Brightfield, 100× oil-immersion objective · peripheral blood smear · Romanowsky stain: 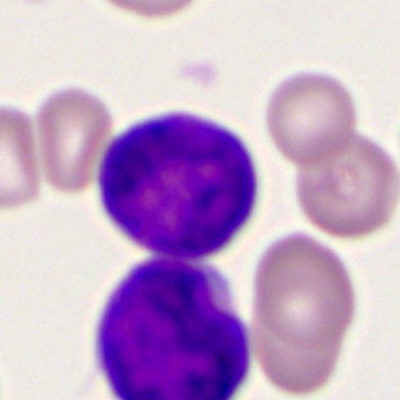
Morphology → myeloid blast.